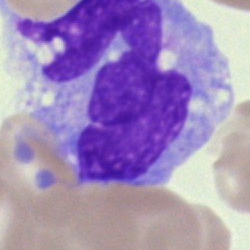 Impression — monocyte.